May-Grünwald-Giemsa/Pappenheim stain · bone marrow aspirate smear.
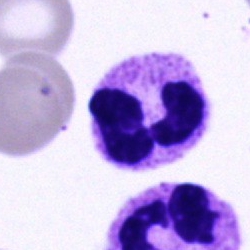

Classification — polymorphonuclear neutrophil.